Bone marrow smear.
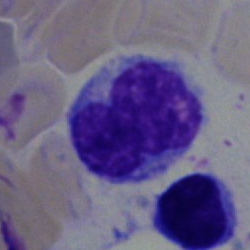
Morphological class: monocyte.